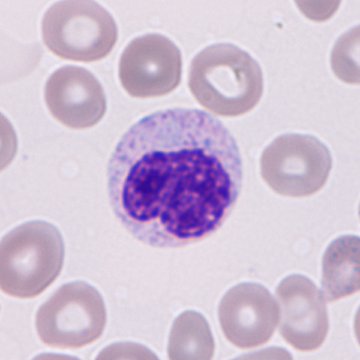

{"cell_type": "immature granulocyte (promyelocyte, myelocyte or metamyelocyte)", "lineage": "myeloid"} Image: Peripheral blood smear.